Bone marrow aspirate smear
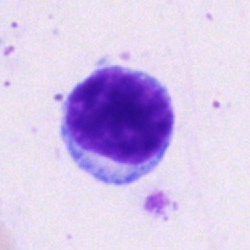

Cell type — lymphocyte.